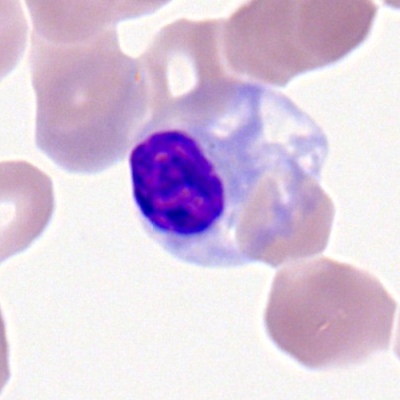 The morphological class is nucleated red cell.